May-Grünwald-Giemsa/Pappenheim stain · bone marrow aspirate smear: 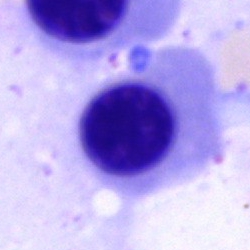
A normoblast.